250 by 250 pixels · bone marrow smear — 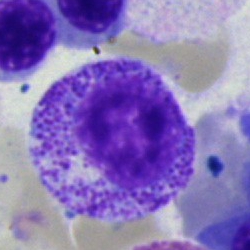

Q: Identify the cell.
A: A myelocyte.